Brightfield microscopy, 40× oil immersion. Bone marrow smear. May-Grünwald-Giemsa stain:
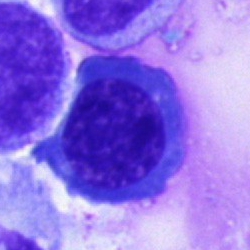 {"cell_type": "nucleated red cell", "lineage": "erythroid"}